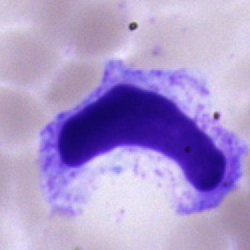 Showing an artefact.